Bone marrow aspirate smear · 40× objective, oil immersion.
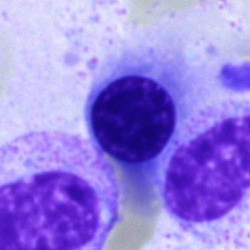

The cell type is nucleated red cell.